Bone marrow smear:
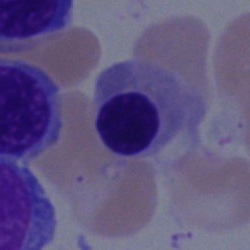Normoblast.